250×250 px; bone marrow aspirate smear: 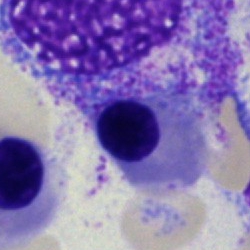A nucleated red cell.